Bone marrow smear.
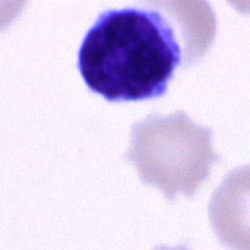 Showing a lymphocyte.